Romanowsky stain; peripheral blood smear; 100× objective, oil immersion.
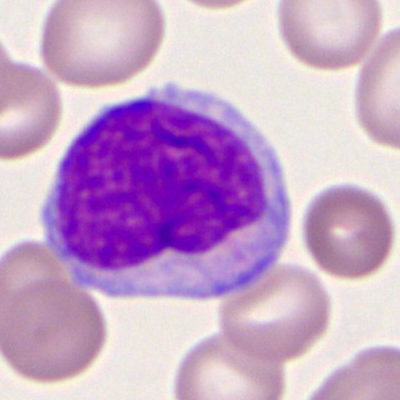

The cell shown is a myeloid blast.